Peripheral blood smear.
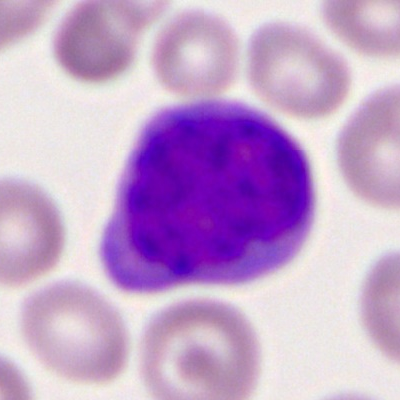
Specimen: peripheral blood smear.
Cell type: myeloid blast.
Lineage: myeloid.